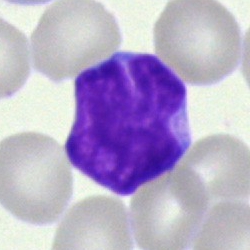

Morphological class = blast.